Bone marrow smear: 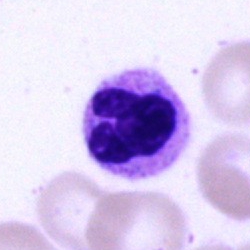The cell type is neutrophil (segmented).